Bone marrow aspirate smear · MGG-stained · 250 by 250 pixels — 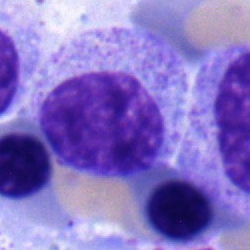

Classification — myelocyte.